Bone marrow aspirate smear. Single-cell crop — 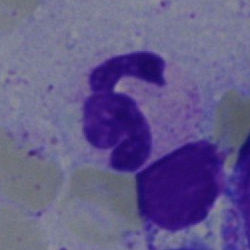Impression → neutrophil (segmented).